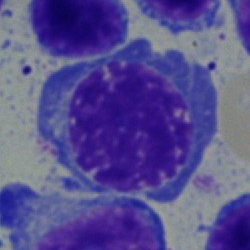 Q: What cell is this?
A: This is a nucleated red cell.